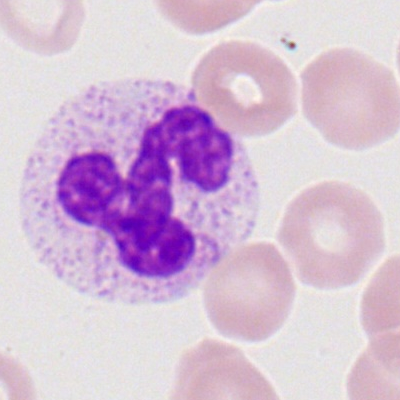 Peripheral blood smear showing a segmented neutrophil.